Bone marrow smear
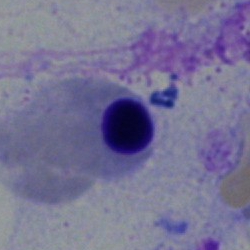 Specimen: bone marrow smear.
Classification: nucleated red cell.
Lineage: erythroid.